Bone marrow smear.
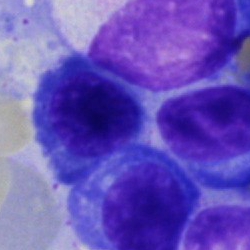Cell at the center identified as a normoblast.